Bone marrow aspirate smear: 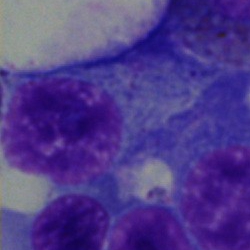

The cell is plasmacyte.